250×250. Bone marrow smear:
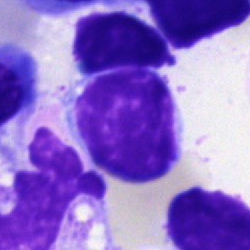
Showing a lymphocyte.